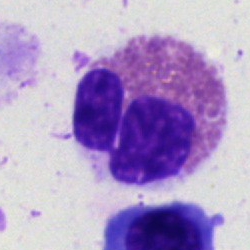

This is an eosinophilic granulocyte.